Bone marrow smear.
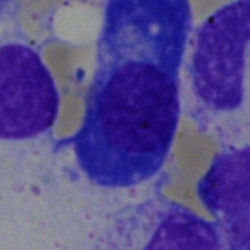
Plasma cell.